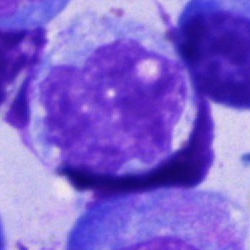
The cell is monocyte.